MGG-stained; 250×250 px; bone marrow smear.
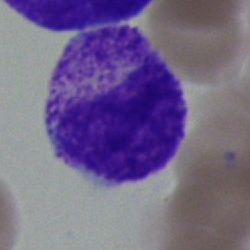 Cell at the center identified as a metamyelocyte.